Brightfield, 100× oil-immersion objective; peripheral blood film
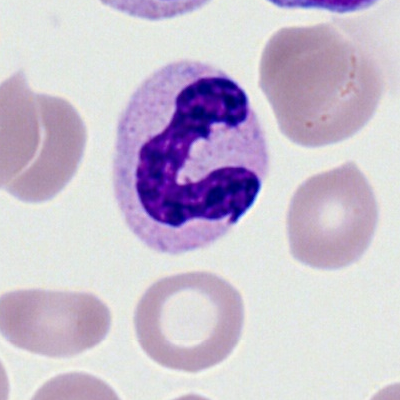

Q: What is the morphological classification of this cell?
A: It is a polymorphonuclear neutrophil.